250×250. Bone marrow aspirate smear. Cropped around one cell.
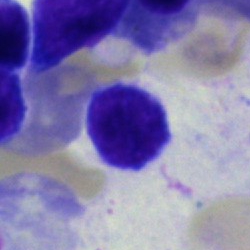

Specimen: bone marrow aspirate smear.
Classification: lymphocyte.